Bone marrow smear:
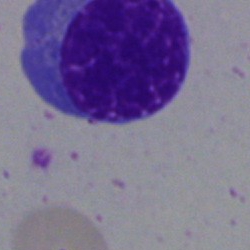
A nucleated red cell.